Brightfield, 40× oil-immersion objective · bone marrow aspirate smear · cell of interest centered in the field:
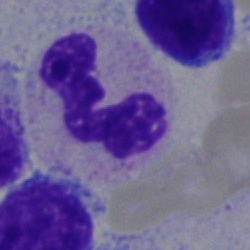
Cell at the center identified as a polymorphonuclear neutrophil.